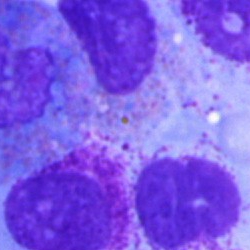Classification: artifact.